Bone marrow aspirate smear:
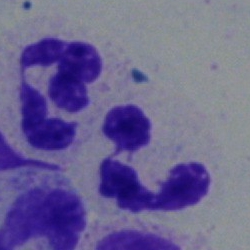Q: What type of cell is this?
A: A segmented neutrophil.